Bone marrow smear
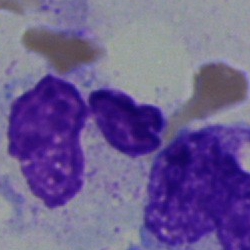 Q: What cell is this?
A: This is a neutrophil (segmented).